Bone marrow aspirate smear:
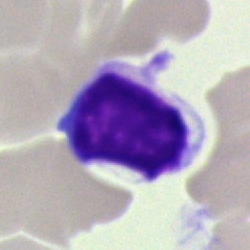Impression — lymphocyte.